Romanowsky-type stain. Single-cell crop. Peripheral blood smear.
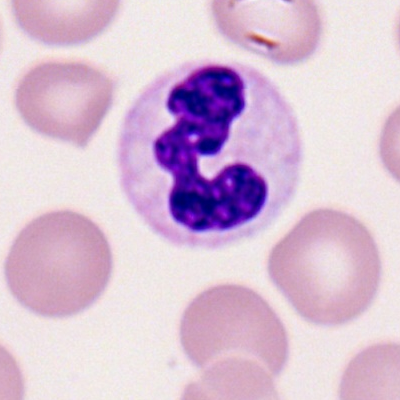 Cell: neutrophil (segmented).